Bone marrow smear:
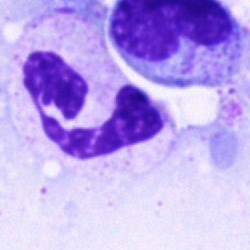

The classification is neutrophil (segmented).